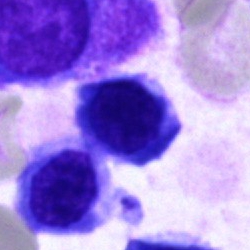 Impression — nucleated red cell.